Bone marrow smear: 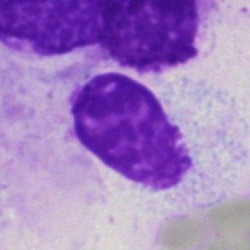Classification: artefact.